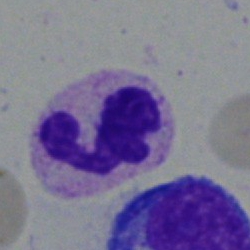

Neutrophil (segmented).